250×250 px · bone marrow aspirate smear:
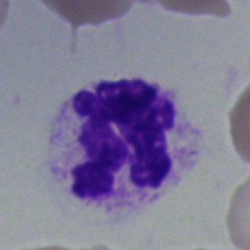
{"cell_type": "segmented neutrophil"}